Bone marrow smear:
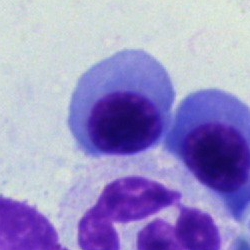
Impression — erythroblast.